Bone marrow aspirate smear:
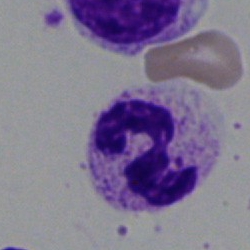 Morphological class — neutrophil (segmented).